MGG-stained; bone marrow aspirate smear; brightfield microscopy, 40× oil immersion.
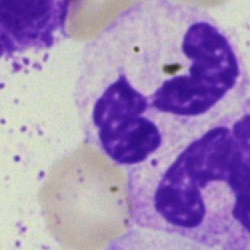Specimen: bone marrow aspirate smear.
Classification: polymorphonuclear neutrophil.